Bone marrow aspirate smear — 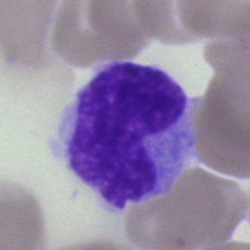

Monocyte.